40× objective, oil immersion. Bone marrow smear:
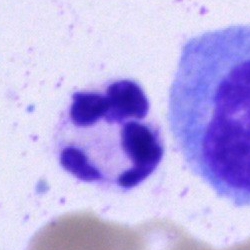 Morphology → segmented neutrophil.